250×250 px · bone marrow smear: 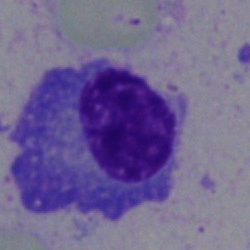 Cell type — plasmacyte.